Bone marrow smear. Cropped around one cell: 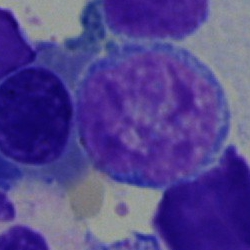
The classification is blast.